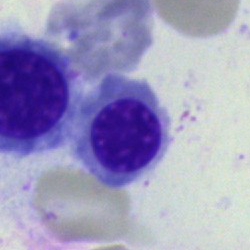

Showing a nucleated red blood cell.